Bone marrow smear — 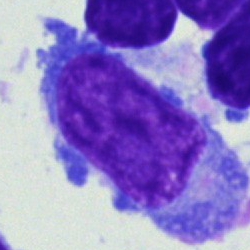
The cell shown is a lymphocyte (immature).